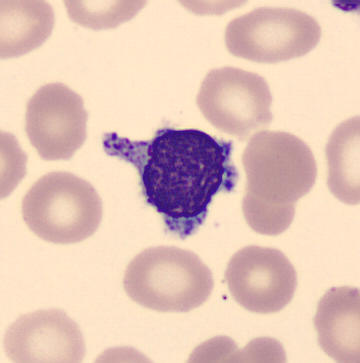

Specimen: peripheral blood film.
Cell: lymphocyte.
Lineage: lymphoid.